250 by 250 pixels · bone marrow aspirate smear — 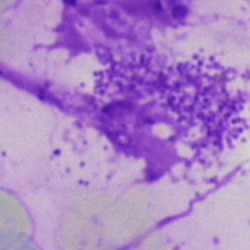Classification = artifact.